May-Grünwald-Giemsa stain; bone marrow smear; image size 250×250.
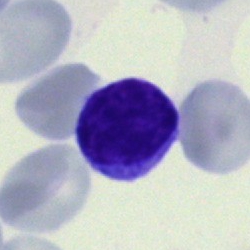 Specimen: bone marrow smear.
Classification: lymphocyte.